Pappenheim-stained; bone marrow smear
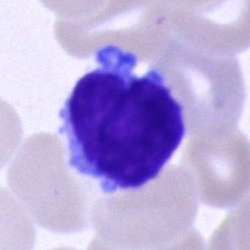

{"cell_type": "lymphocyte"}